Bone marrow aspirate smear:
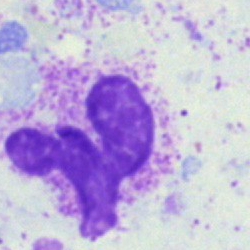

{"cell_type": "artefact"}